Bone marrow aspirate smear:
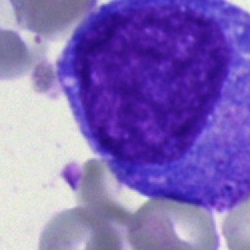

Q: Identify the cell.
A: This is a promyelocyte.